Bone marrow smear; image size 250×250: 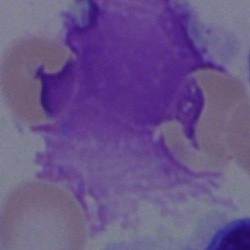

Q: What is shown here?
A: It is an artefact.